Peripheral blood film; MGG stain; imaged on a CellaVision DM96 analyser — 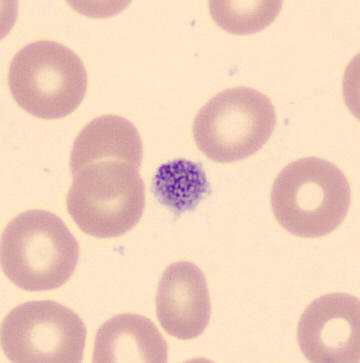 Specimen: peripheral blood smear.
Morphological class: thrombocyte.